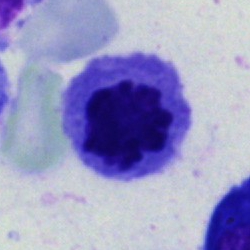 Q: What type of cell is this?
A: A nucleated red cell.